Bone marrow smear; brightfield, 40× oil-immersion objective — 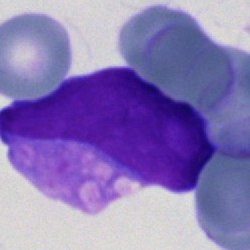 Blast.